Bone marrow smear. Pappenheim-stained.
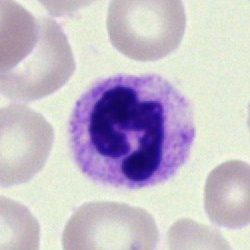A neutrophil (segmented).